Bone marrow smear · Pappenheim-stained · 40× objective, oil immersion
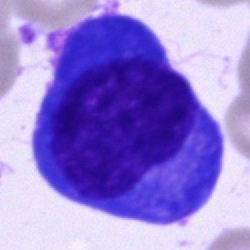

Morphological class = plasmacyte.